Cell of interest centered in the field; bone marrow smear
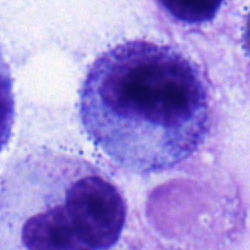 Q: What cell is this?
A: Myelocyte.